Bone marrow aspirate smear · field centered on one cell · 250×250:
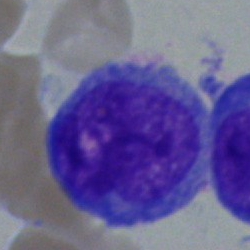
Morphology consistent with a blast cell.